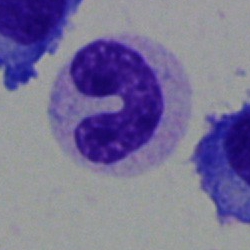Q: What is the morphological classification of this cell?
A: A band-form neutrophil.